Bone marrow aspirate smear.
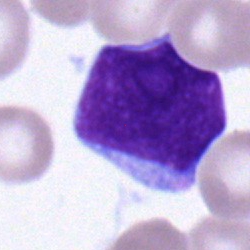 The cell type is blast.